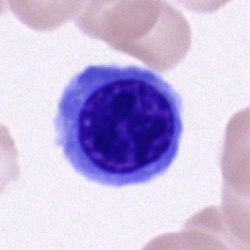 Bone marrow aspirate smear, cell at the center — normoblast.